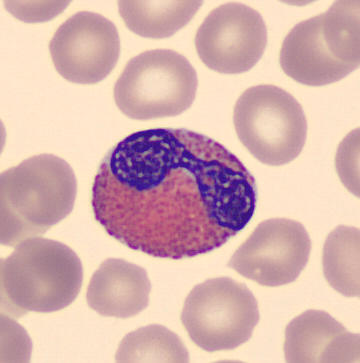 Peripheral blood film. Classification: eosinophilic granulocyte.